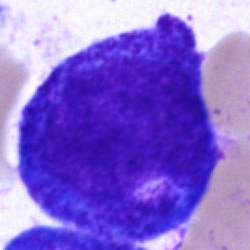Single-cell crop from a bone marrow smear: progranulocyte.